Cell of interest centered in the field; bone marrow smear: 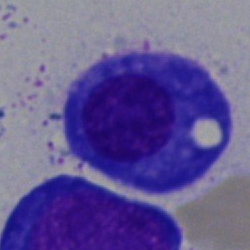

Morphology → plasmacyte.